Bone marrow smear — 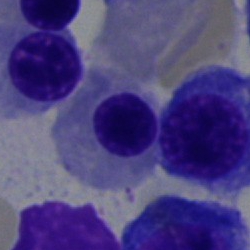Q: What is shown here?
A: This is a nucleated red blood cell.